Bone marrow smear. 40× objective, oil immersion
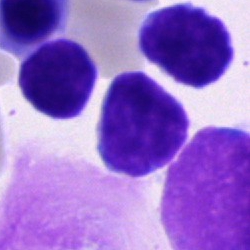
Specimen: bone marrow smear.
Classification: lymphocyte.
Lineage: lymphoid.